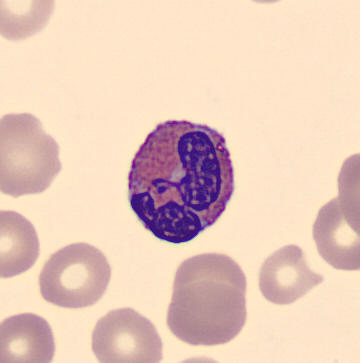

Single-cell crop; MGG-stained. Specimen: peripheral blood smear.
Morphological class: eosinophilic granulocyte.
Lineage: myeloid.